Bone marrow aspirate smear
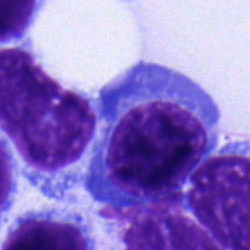 A nucleated red blood cell.